Bone marrow smear:
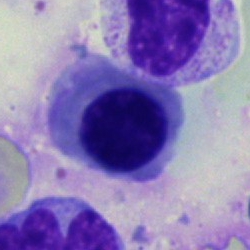 Q: Which cell type is shown here?
A: An erythroblast.